Bone marrow aspirate smear: 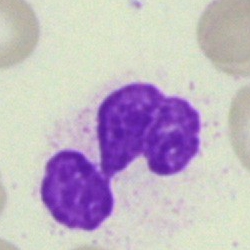
The cell is neutrophil (segmented).